Brightfield, 40× oil-immersion objective. Bone marrow aspirate smear
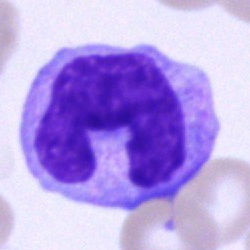 A monocyte.